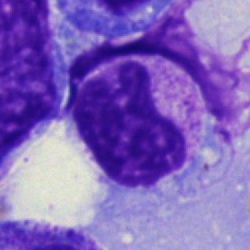
Specimen: bone marrow aspirate smear.
Morphological class: metamyelocyte.
Lineage: myeloid.